Bone marrow aspirate smear. 40× oil immersion. May-Grünwald-Giemsa stain:
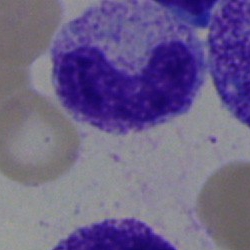
Specimen: bone marrow aspirate smear.
Cell: neutrophil (band).